Bone marrow smear — 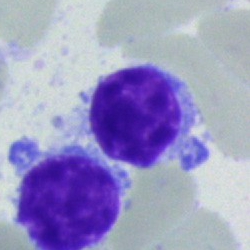Q: What is the morphological classification of this cell?
A: Lymphocyte.